Brightfield, 40× oil-immersion objective · field centered on one cell · bone marrow smear — 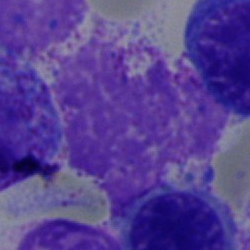

Specimen: bone marrow smear.
Cell type: artefact.